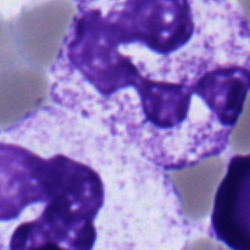

Single-cell crop from a bone marrow smear: polymorphonuclear neutrophil.